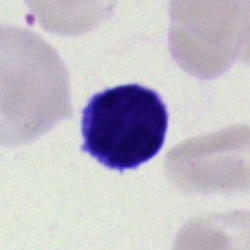The cell is lymphocyte.